250×250 px · field centered on one cell · bone marrow aspirate smear: 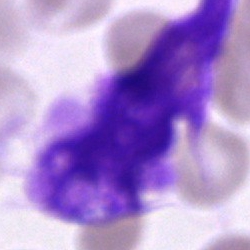
Morphological class: artefact.